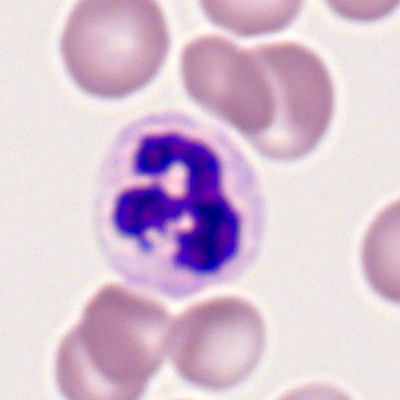
Impression — neutrophil (segmented).